Bone marrow aspirate smear; Pappenheim-stained — 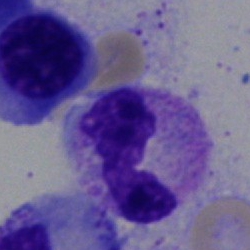 This is a segmented neutrophil.